Pappenheim-stained. Bone marrow aspirate smear. Field centered on one cell:
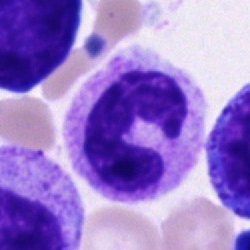 Morphology — band-form neutrophil.